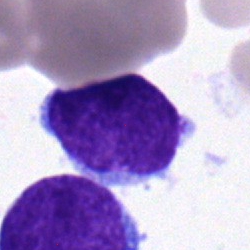Cell: blast.